MGG-stained · bone marrow aspirate smear · field centered on one cell — 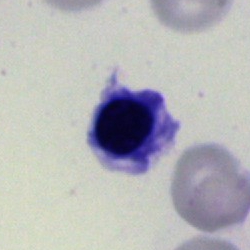 Specimen: bone marrow smear.
Cell type: nucleated red cell.
Lineage: erythroid.